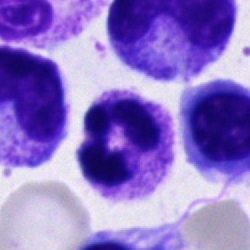
A segmented neutrophil.